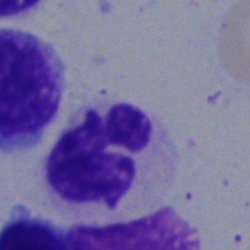 Cell — segmented neutrophil.